Bone marrow smear:
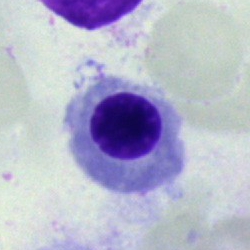Impression — nucleated red blood cell.